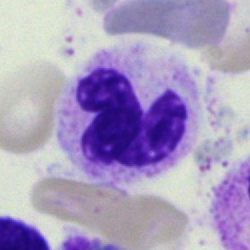
Bone marrow aspirate smear, cell at the center — polymorphonuclear neutrophil.